40× oil immersion; bone marrow smear.
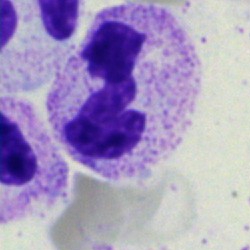 Q: Which cell type is shown here?
A: It is a segmented neutrophil.